Single-cell crop; bone marrow aspirate smear; 40× objective, oil immersion
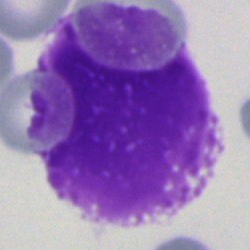Q: What is shown here?
A: It is an artefact.